250×250 px · bone marrow smear · MGG-stained
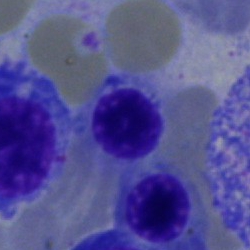

Erythroblast.